Romanowsky-stained; peripheral blood film; 100× oil immersion.
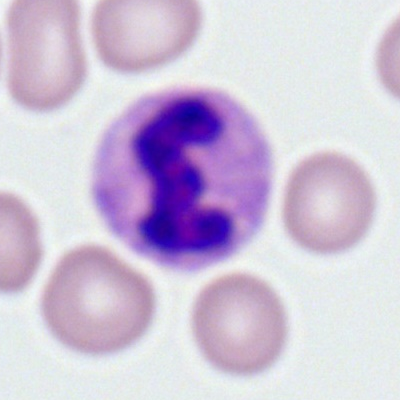

Cell type = neutrophil (segmented).